MGG-stained; 40× objective, oil immersion; bone marrow smear
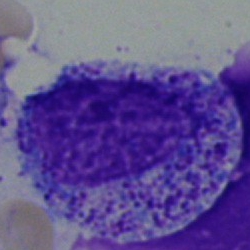 Impression — myelocyte.